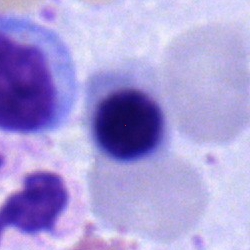Cell — eosinophil.